Bone marrow aspirate smear · 250×250 · May-Grünwald-Giemsa/Pappenheim stain: 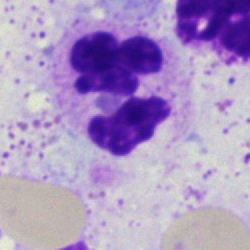 Morphological class: polymorphonuclear neutrophil.